Bone marrow aspirate smear — 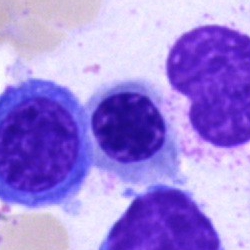The cell shown is an erythroblast.